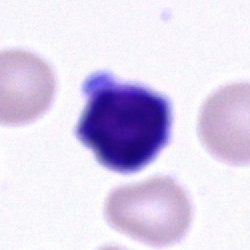

A neutrophil (segmented).